Bone marrow smear.
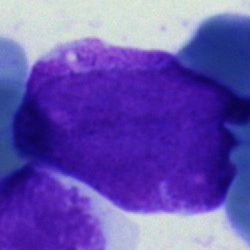
Specimen: bone marrow aspirate smear.
Cell type: blast cell.